Bone marrow smear: 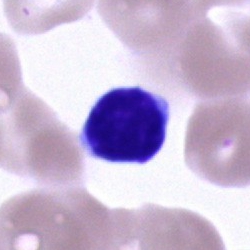 The morphological class is lymphocyte.